Cell of interest centered in the field. Bone marrow aspirate smear.
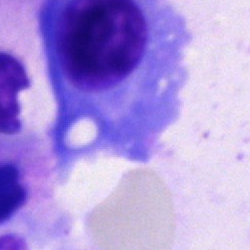

Impression → plasmacyte.